100× oil immersion, 14.14 px/µm. Peripheral blood smear: 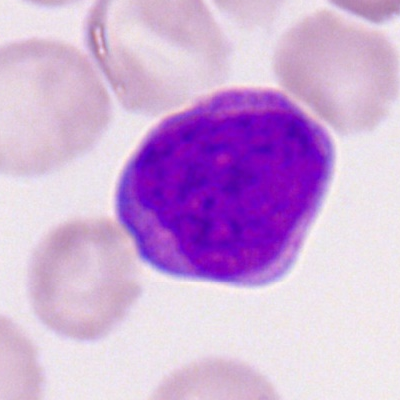

Specimen: peripheral blood smear.
Cell: myeloid blast.
Lineage: myeloid.